Bone marrow smear · 250 by 250 pixels — 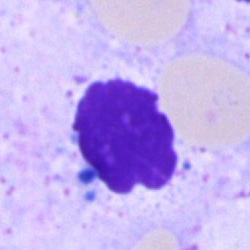
Cell type: unidentifiable cell.